Bone marrow aspirate smear.
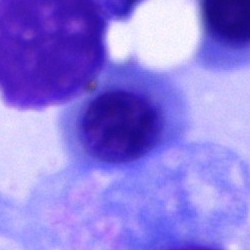 Q: What cell is this?
A: This is a normoblast.